Bone marrow smear; 250×250.
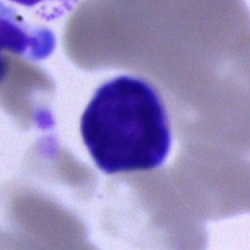 The morphological class is lymphocyte.